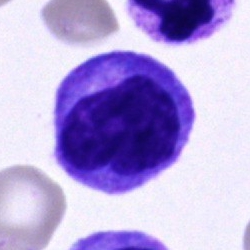

A monocyte on a bone marrow smear.